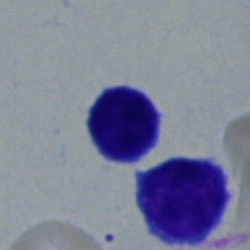

Showing a lymphocyte.